40× objective, oil immersion; image size 250×250; bone marrow smear
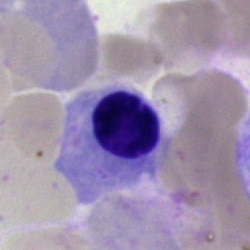
Cell — nucleated red cell.